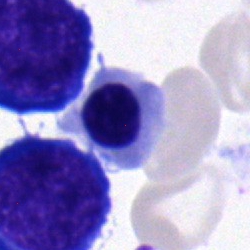 A nucleated red cell.